Bone marrow aspirate smear:
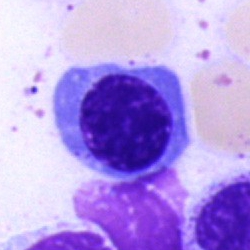The cell shown is a blast.